Peripheral blood smear: 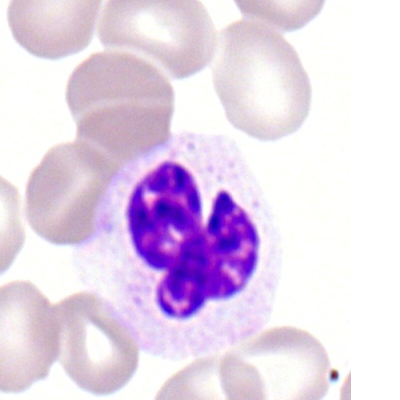 The morphological class is polymorphonuclear neutrophil.